Bone marrow smear: 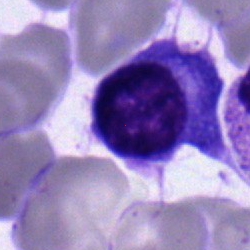Q: What type of cell is this?
A: It is a plasmacyte.